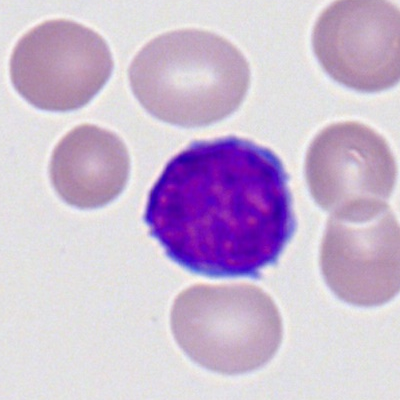The cell type is lymphocyte.